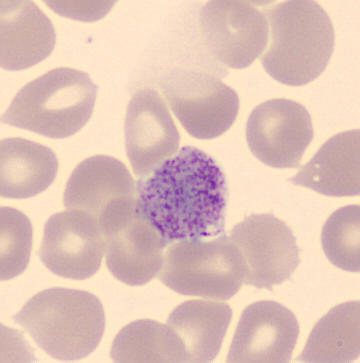

Q: What is this?
A: This is a platelet.